Bone marrow aspirate smear — 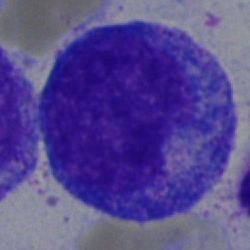
Cell type: promyelocyte.